Bone marrow smear: 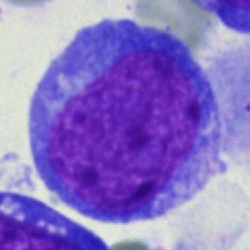

Q: Which cell type is shown here?
A: This is a blast.